Bone marrow aspirate smear; image size 250×250; 40× objective, oil immersion — 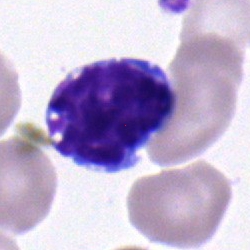

{"cell_type": "lymphocyte", "lineage": "lymphoid"}